May-Grünwald-Giemsa/Pappenheim stain; bone marrow smear:
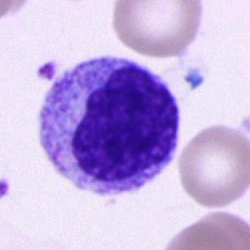

Specimen: bone marrow smear.
Cell: myelocyte.
Lineage: myeloid.